Bone marrow aspirate smear: 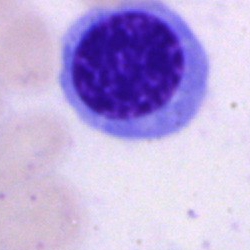
The cell is nucleated red cell.